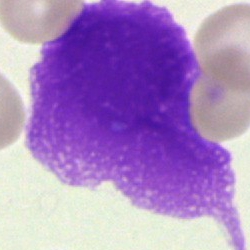 Morphology → artefact.